Bone marrow aspirate smear. May-Grünwald-Giemsa/Pappenheim stain. Field centered on one cell — 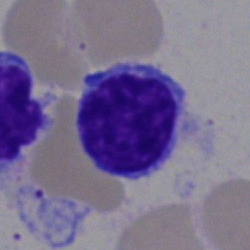

The cell shown is a lymphocyte.